Bone marrow smear.
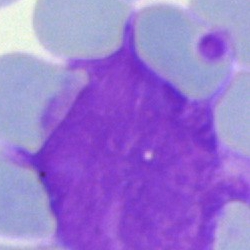 Cell at the center identified as an artefact.